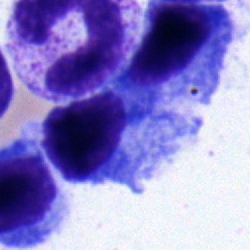
Morphology → plasmacyte.